Bone marrow smear. Brightfield, 40× oil-immersion objective: 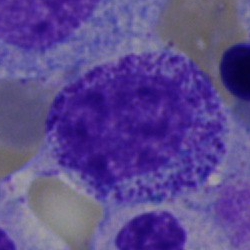
Specimen: bone marrow smear.
Morphological class: metamyelocyte.